Bone marrow aspirate smear · MGG-stained · 250×250 px — 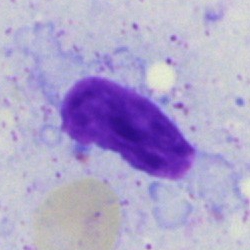
Showing an artifact.